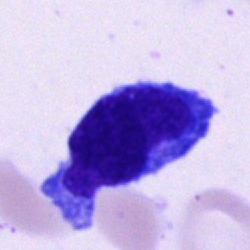

Bone marrow aspirate smear, cell at the center — monocyte.